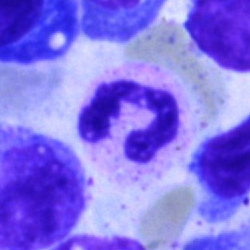

Specimen: bone marrow smear.
Cell type: segmented neutrophil.
Lineage: myeloid.